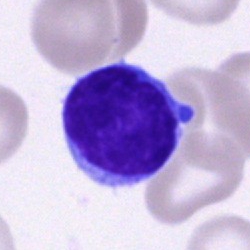
Showing a lymphocyte.